Pappenheim-stained; bone marrow smear.
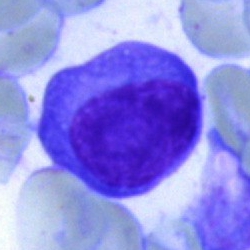 This is a plasmacyte.